Bone marrow aspirate smear — 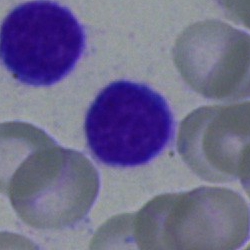
Cell at the center identified as a lymphocyte.